Brightfield, 40× oil-immersion objective; 250×250; bone marrow aspirate smear — 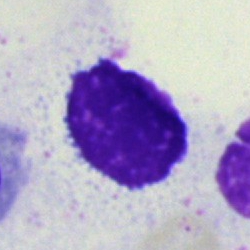
The classification is artefact.